Cell of interest centered in the field. Bone marrow aspirate smear. Brightfield, 40× oil-immersion objective: 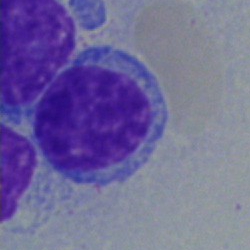

Morphological class = lymphocyte.